Bone marrow smear
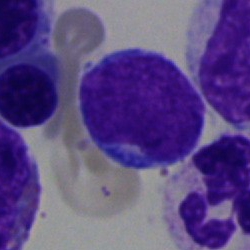

A lymphocyte.